Bone marrow aspirate smear · 250×250 — 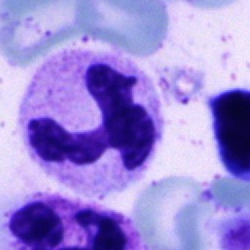
{"cell_type": "segmented neutrophil", "lineage": "myeloid"}